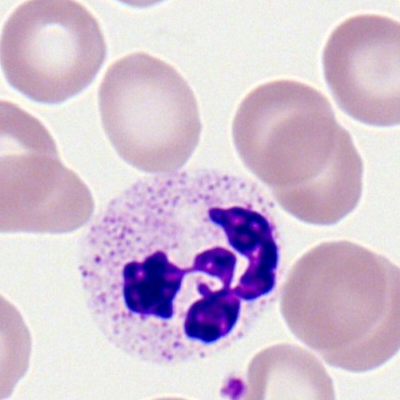

Cell — neutrophil (segmented).